Bone marrow aspirate smear.
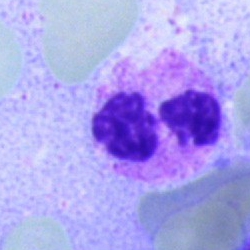

Impression — polymorphonuclear neutrophil.